Cropped around one cell; bone marrow smear; 250×250 px.
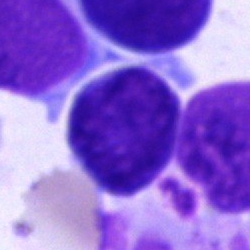Classification = blast cell.